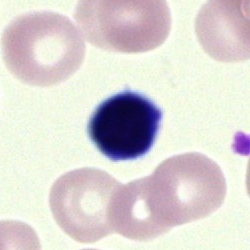 Specimen: bone marrow smear.
Morphological class: artifact.